Pappenheim-stained. Bone marrow aspirate smear
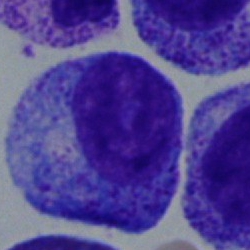Showing a promyelocyte.